Bone marrow smear:
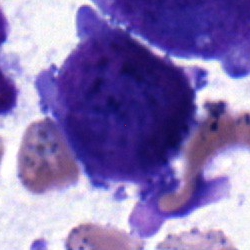
Blast cell.